Pappenheim-stained; bone marrow smear
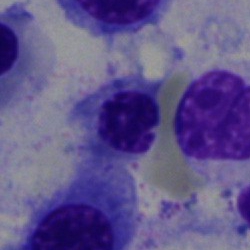A nucleated red blood cell.